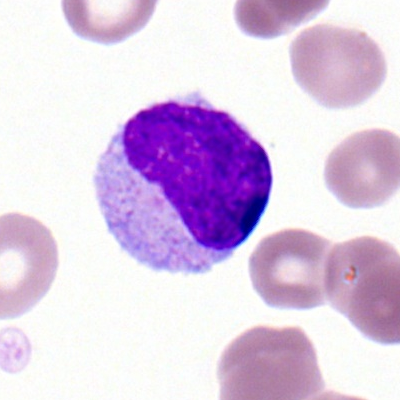
Cell at the center identified as a typical lymphocyte.